Bone marrow smear.
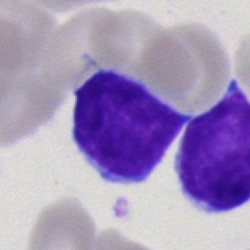
The classification is lymphocyte.